Bone marrow smear. 250×250 px: 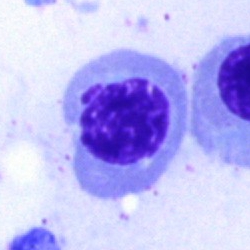Morphology — erythroblast.